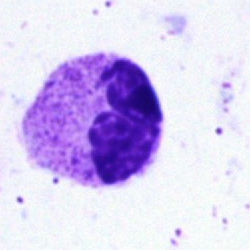 A polymorphonuclear neutrophil on a bone marrow smear.